Image size 250×250. Bone marrow smear. Pappenheim-stained.
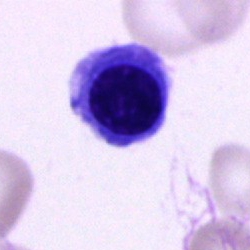
Q: What cell is this?
A: It is a normoblast.